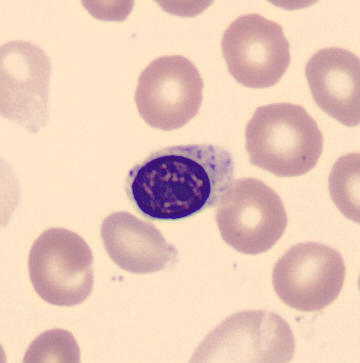 Impression — nucleated red blood cell.